Bone marrow aspirate smear · 40× oil immersion
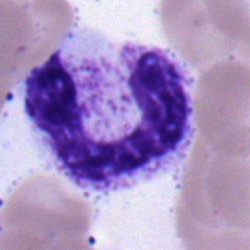
Neutrophil (band).